40× objective, oil immersion; bone marrow smear; cell of interest centered in the field
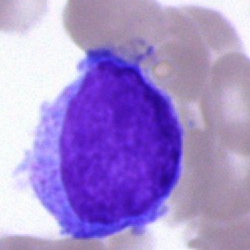
Cell type = blast.